Cropped around one cell · bone marrow aspirate smear: 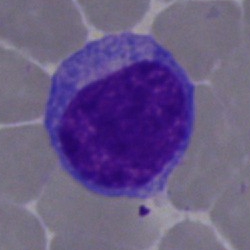{"cell_type": "lymphocyte", "lineage": "lymphoid"}